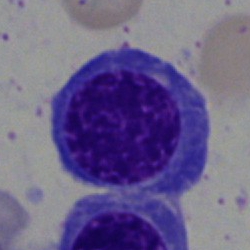

Bone marrow aspirate smear, cell at the center — erythroblast.